Bone marrow smear; cropped around one cell; image size 250×250 — 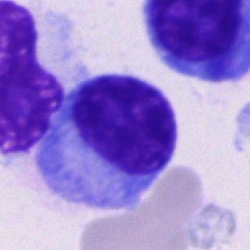Cell at the center identified as a plasmacyte.